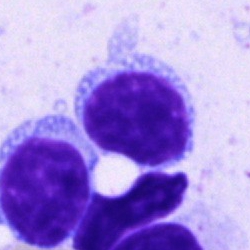

Specimen: bone marrow aspirate smear.
Cell: lymphocyte.
Lineage: lymphoid.